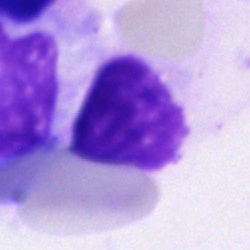
The cell is artifact.